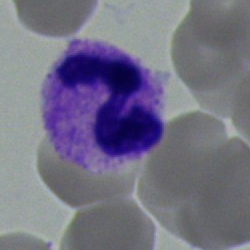

Specimen: bone marrow smear.
Cell type: segmented neutrophil.